Bone marrow aspirate smear — 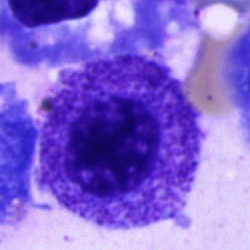 Morphology — promyelocyte.